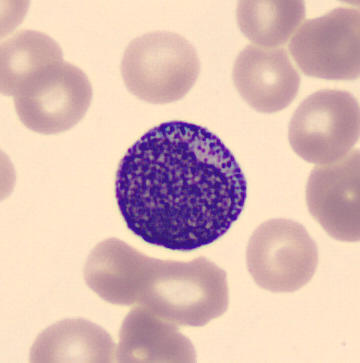 Image: Peripheral blood smear · MGG-stained.
Impression → promyelocyte.